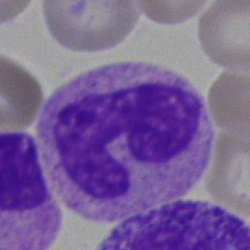 Single-cell crop from a bone marrow smear: segmented neutrophil.